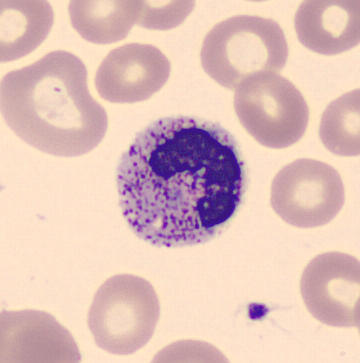
Peripheral blood smear.

{"cell_type": "band neutrophil"}